Field centered on one cell; bone marrow smear; brightfield microscopy, 40× oil immersion.
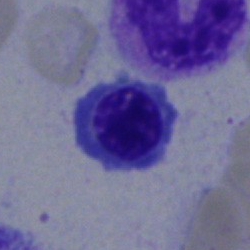 Specimen: bone marrow aspirate smear.
Cell type: erythroblast.